Bone marrow smear. Single-cell crop
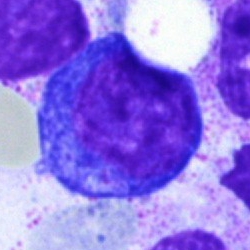 Specimen: bone marrow aspirate smear.
Classification: erythroblast.